Field centered on one cell · Pappenheim-stained · bone marrow smear:
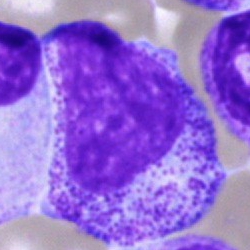

Morphology consistent with a progranulocyte.